Bone marrow smear; single-cell crop:
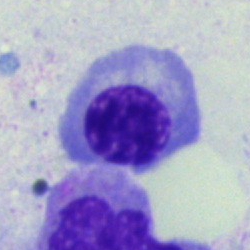 Showing a nucleated red cell.